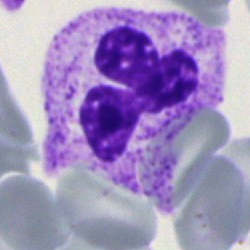 Q: Which cell type is shown here?
A: It is a polymorphonuclear neutrophil.